Bone marrow smear; MGG-stained; 250×250 — 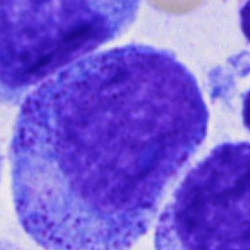 Promyelocyte.